Bone marrow aspirate smear · single-cell crop: 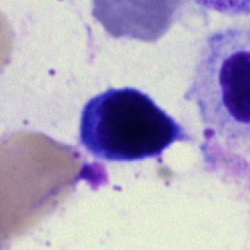Q: What type of cell is this?
A: Lymphocyte.